Peripheral blood film.
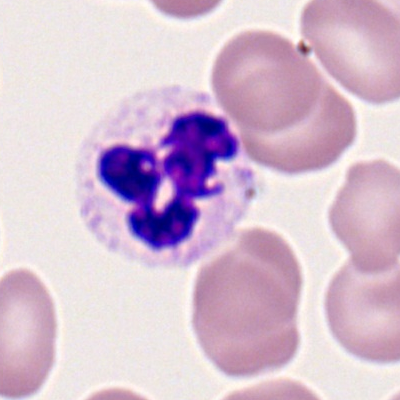
This is a polymorphonuclear neutrophil.